400×400 px. Peripheral blood film
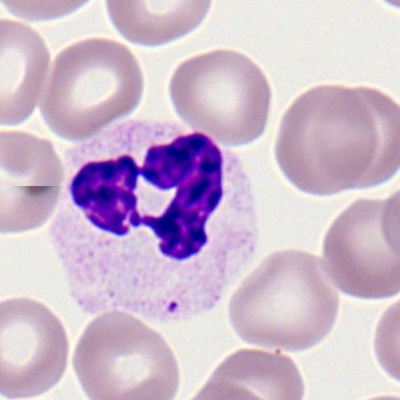
The cell type is polymorphonuclear neutrophil.